Bone marrow aspirate smear. 250×250 — 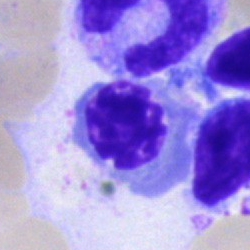
The morphological class is normoblast.